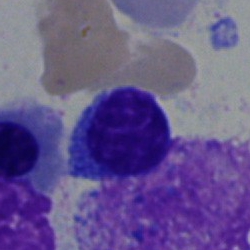Cell at the center identified as a lymphocyte.